Bone marrow aspirate smear: 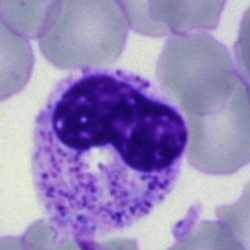

The morphological class is metamyelocyte.